Bone marrow aspirate smear. 250 by 250 pixels:
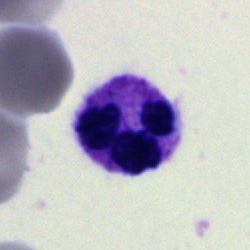
Morphology → neutrophil (segmented).